Bone marrow aspirate smear; brightfield, 40× oil-immersion objective.
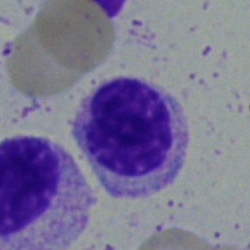 Morphology consistent with a myelocyte.